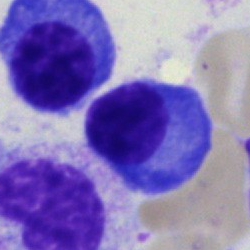
Q: What cell is this?
A: This is a plasmacyte.